Bone marrow aspirate smear: 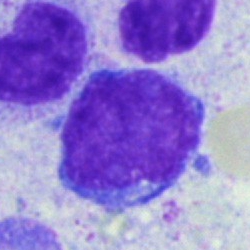The morphological class is blast.